Bone marrow aspirate smear:
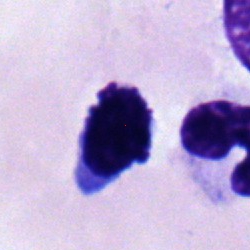

The cell shown is a lymphocyte.